Bone marrow aspirate smear. May-Grünwald-Giemsa stain. 40× oil immersion
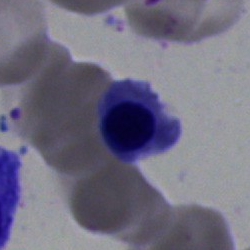{"cell_type": "nucleated red blood cell"}